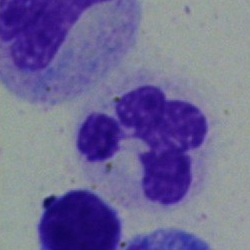 Cell type = polymorphonuclear neutrophil.